Peripheral blood smear
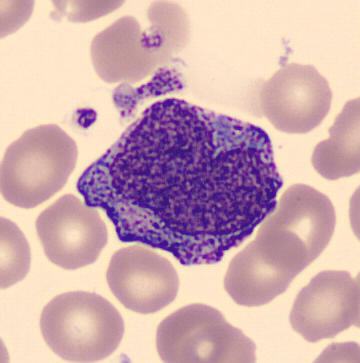 This is a progranulocyte.